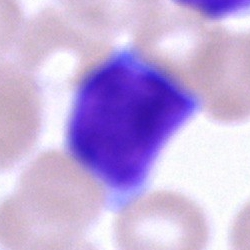
A lymphocyte on a bone marrow smear.